Bone marrow aspirate smear:
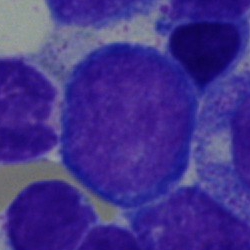

Q: What type of cell is this?
A: A blast.